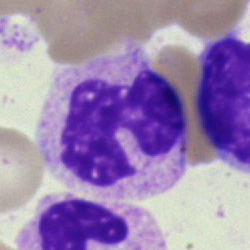
Q: What cell is this?
A: It is a segmented neutrophil.